Bone marrow aspirate smear:
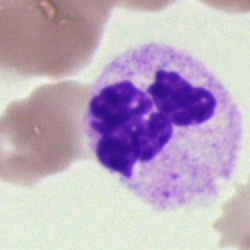

Specimen: bone marrow aspirate smear.
Morphological class: segmented neutrophil.
Lineage: myeloid.